Bone marrow smear; cropped around one cell:
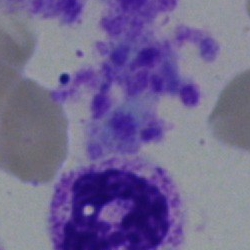Specimen: bone marrow smear.
Cell: segmented neutrophil.
Lineage: myeloid.